Bone marrow aspirate smear · 250×250 px · 40× oil immersion:
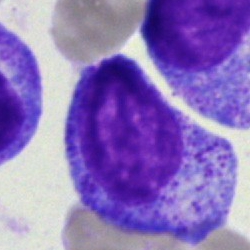
This is a progranulocyte.